Pappenheim-stained. Bone marrow aspirate smear:
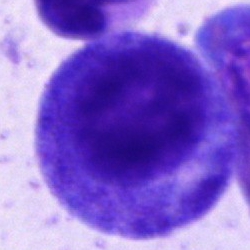Showing a progranulocyte.